250 by 250 pixels · single-cell crop · bone marrow smear
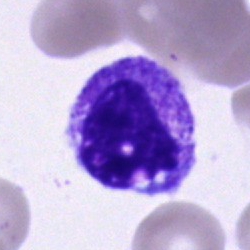
Impression → artefact.